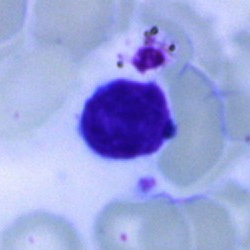

Lymphocyte.